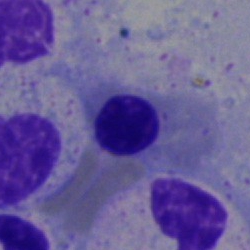 This is a normoblast.